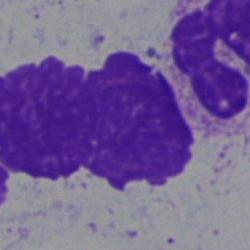Morphology consistent with an artefact.